Cell of interest centered in the field. Bone marrow smear
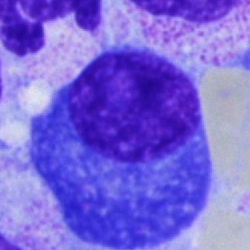
This is a plasmacyte.